Bone marrow smear. Brightfield, 40× oil-immersion objective. Cell of interest centered in the field: 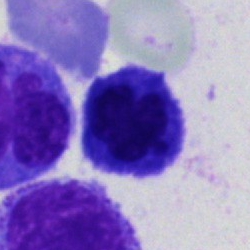{"cell_type": "normoblast", "lineage": "erythroid"}